Bone marrow smear:
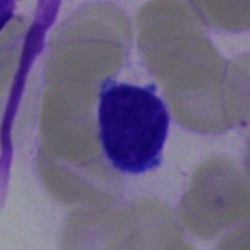 {"cell_type": "lymphocyte"}